Field centered on one cell; 40× oil immersion; bone marrow aspirate smear:
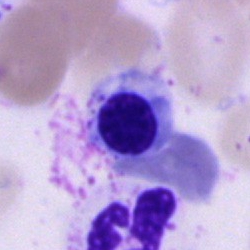
The cell shown is an erythroblast.